Bone marrow aspirate smear · cropped around one cell · Pappenheim-stained: 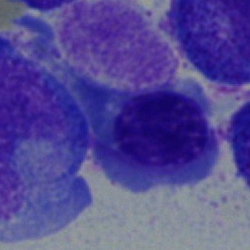
Showing an erythroblast.